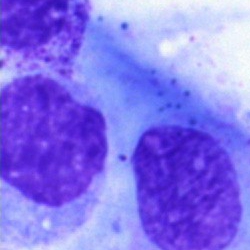 Bone marrow smear showing an artifact.